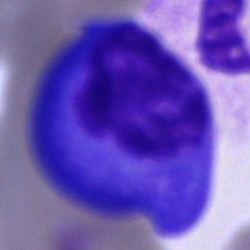
This is a plasmacyte.